Pappenheim-stained; bone marrow aspirate smear — 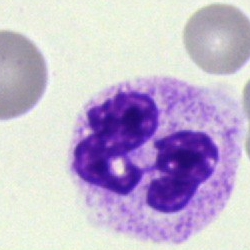
Cell: neutrophil (segmented).